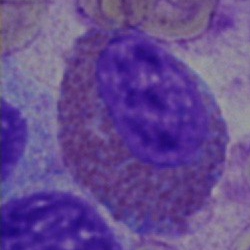

The cell type is eosinophil.